Image size 400×400; peripheral blood film.
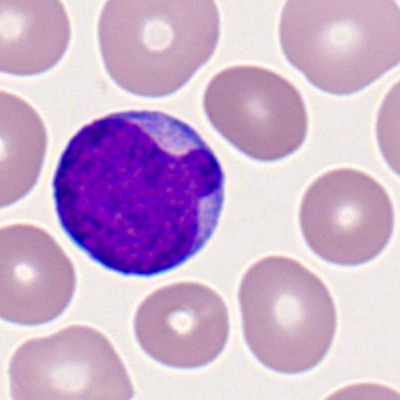

{"cell_type": "myeloblast"}